Brightfield, 40× oil-immersion objective; bone marrow aspirate smear; cell of interest centered in the field.
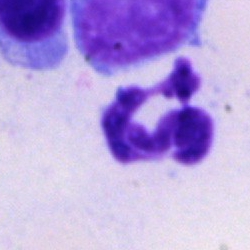

Classification = polymorphonuclear neutrophil.